250×250 px · bone marrow smear — 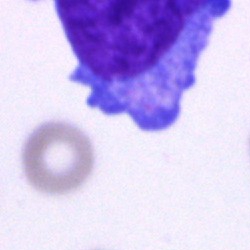 This is a blast cell.